Peripheral blood film. Romanowsky-stained. 100× objective, oil immersion:
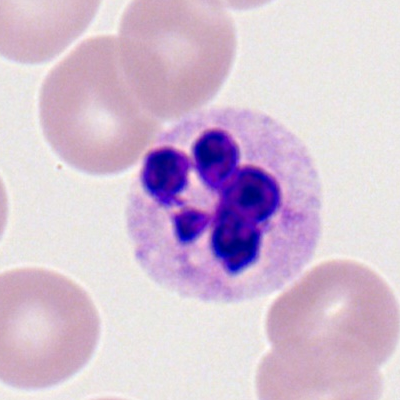The cell is neutrophil (segmented).